Bone marrow smear. Cell of interest centered in the field. 250×250 px.
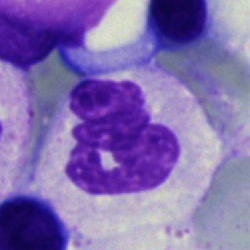

This is a segmented neutrophil.